Bone marrow aspirate smear
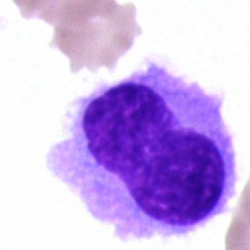
Showing a hairy cell.